May-Grünwald-Giemsa stain. Bone marrow smear:
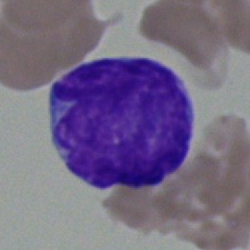
The morphological class is blast cell.